40× oil immersion; bone marrow smear
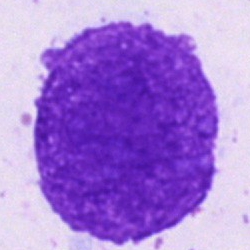Classification = artefact.